Bone marrow smear.
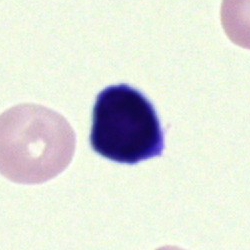
The cell shown is an artefact.